Bone marrow smear. May-Grünwald-Giemsa/Pappenheim stain.
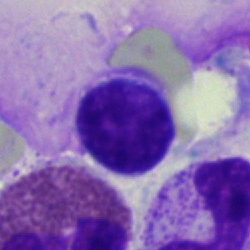

Morphological class — lymphocyte.